Bone marrow smear
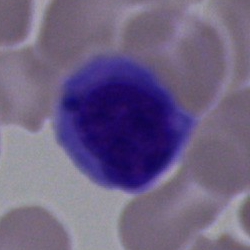 Specimen: bone marrow aspirate smear.
Classification: nucleated red cell.
Lineage: erythroid.